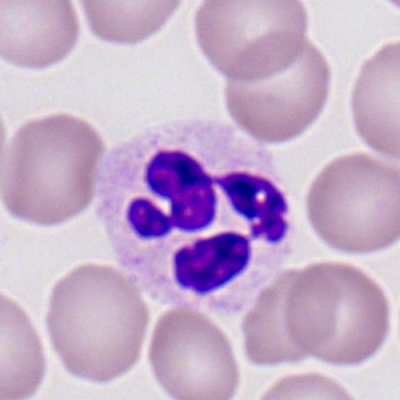 Specimen: peripheral blood smear.
Morphological class: neutrophil (segmented).